Bone marrow aspirate smear — 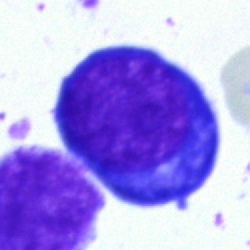
Impression — erythroblast.